Bone marrow aspirate smear
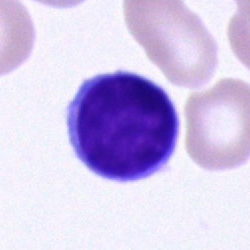Q: Which cell type is shown here?
A: A lymphocyte.